MGG-stained; image size 250×250; bone marrow smear:
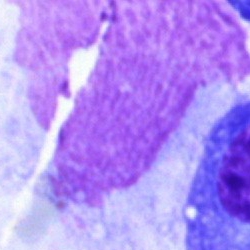

Morphological class — artefact.